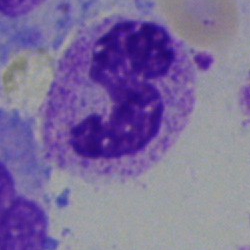

The cell shown is a segmented neutrophil.